Bone marrow smear:
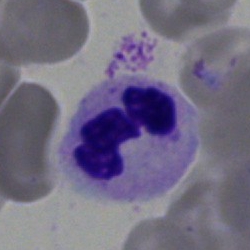Polymorphonuclear neutrophil.